Single-cell crop. Bone marrow aspirate smear:
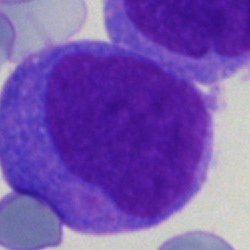Impression — blast.